40× objective, oil immersion; bone marrow smear; 250×250 px
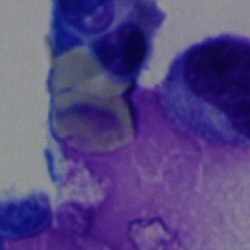Cell at the center identified as an artifact.